Bone marrow aspirate smear.
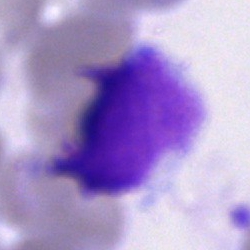

Showing an artifact.